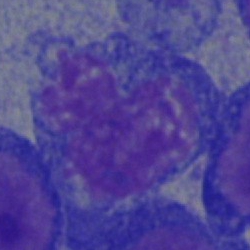Cell: blast.